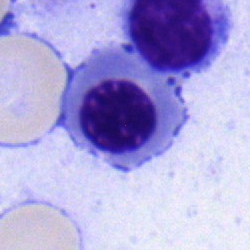Single-cell crop from a bone marrow smear: nucleated red cell.